Bone marrow smear. Brightfield, 40× oil-immersion objective.
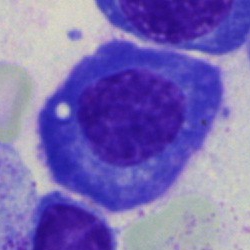

The cell shown is a plasmacyte.